Bone marrow smear.
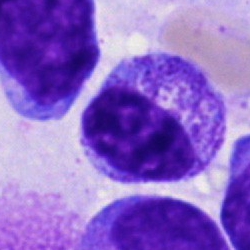Morphological class — myelocyte.